Bone marrow smear
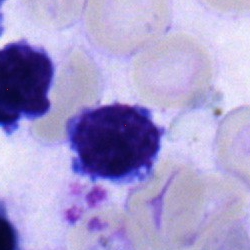
Cell type = lymphocyte.